Bone marrow aspirate smear
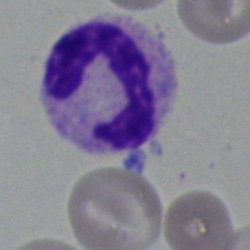 Specimen: bone marrow smear.
Morphological class: segmented neutrophil.